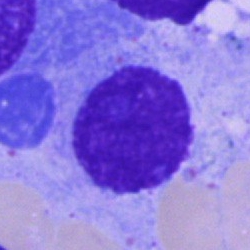
Morphological class: plasma cell.